Peripheral blood film:
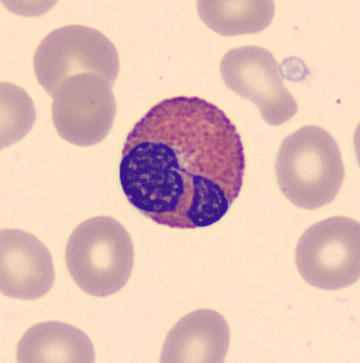

Showing an eosinophil.